Peripheral blood smear.
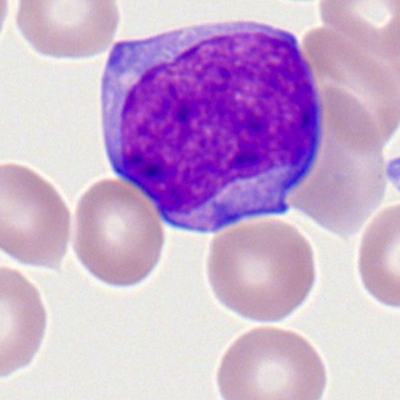

{"cell_type": "myeloblast", "lineage": "myeloid"}